Bone marrow smear:
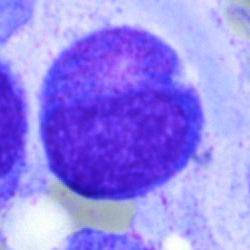The cell type is myelocyte.